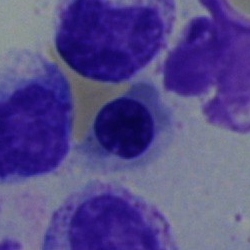
Q: What is the morphological classification of this cell?
A: This is a normoblast.